Bone marrow smear
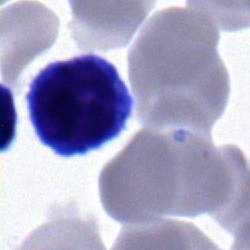 {"cell_type": "lymphocyte"}